250 by 250 pixels. May-Grünwald-Giemsa/Pappenheim stain. Bone marrow aspirate smear:
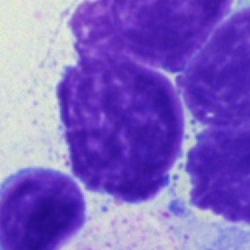 The cell type is artefact.